Bone marrow smear.
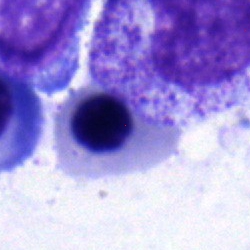

A nucleated red cell.